Bone marrow smear. Brightfield, 40× oil-immersion objective — 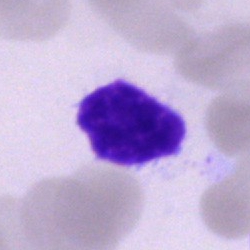
Morphological class: lymphocyte.